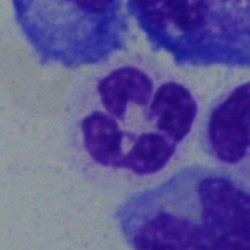
The morphological class is polymorphonuclear neutrophil.